Bone marrow smear
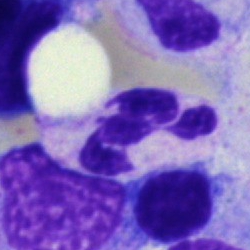 {"cell_type": "segmented neutrophil"}